Brightfield, 40× oil-immersion objective. 250 by 250 pixels. Bone marrow smear:
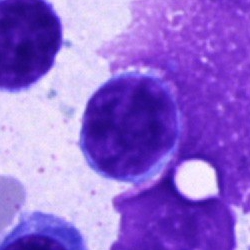Showing a lymphocyte.